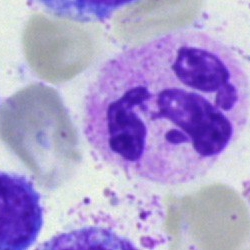Bone marrow smear showing a neutrophil (segmented).